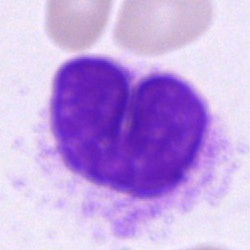Q: What is shown here?
A: Artefact.